Bone marrow smear:
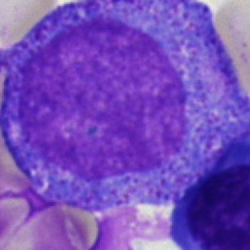 Cell type: promyelocyte.